Bone marrow smear:
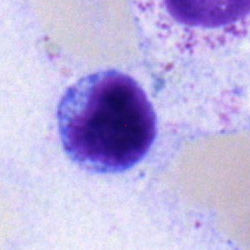

Cell at the center identified as a lymphocyte.